Bone marrow smear. 250 by 250 pixels. MGG-stained:
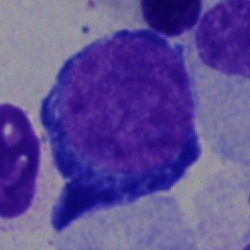Classification = proerythroblast.